Bone marrow aspirate smear — 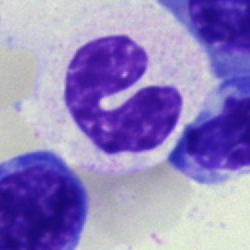 Morphology — segmented neutrophil.